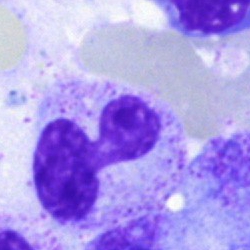

Q: What is the morphological classification of this cell?
A: A polymorphonuclear neutrophil.